Bone marrow aspirate smear — 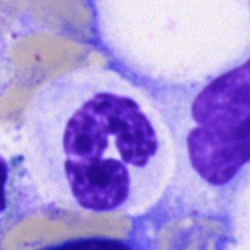 Q: Identify the cell.
A: This is a polymorphonuclear neutrophil.